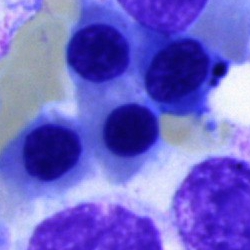

Showing a normoblast.